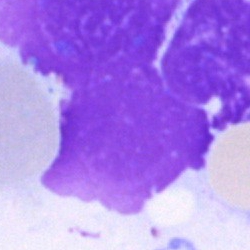
Morphology — artifact.